Bone marrow aspirate smear: 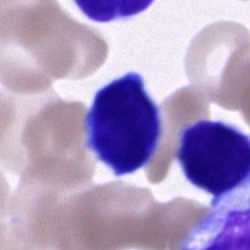

{"cell_type": "lymphocyte", "lineage": "lymphoid"}